Bone marrow aspirate smear: 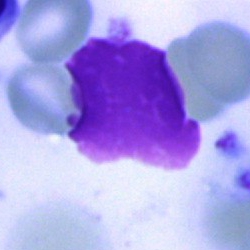Cell type — artifact.